May-Grünwald-Giemsa/Pappenheim stain; bone marrow smear — 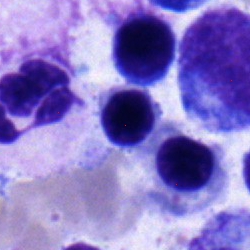 This is a nucleated red cell.